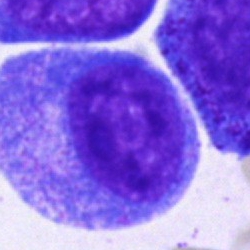Q: What is shown here?
A: It is a promyelocyte.